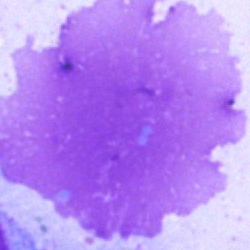 Morphological class = artefact.